Cell of interest centered in the field · bone marrow aspirate smear.
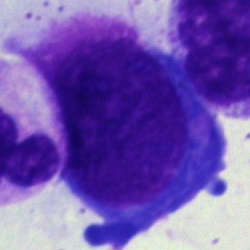

Specimen: bone marrow aspirate smear.
Classification: normoblast.
Lineage: erythroid.